May-Grünwald-Giemsa/Pappenheim stain; bone marrow aspirate smear; brightfield microscopy, 40× oil immersion:
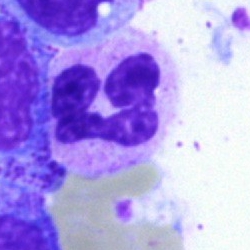

Morphology — polymorphonuclear neutrophil.